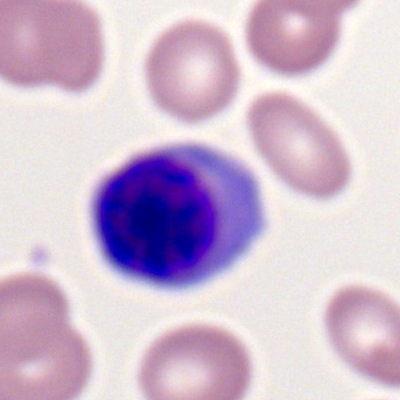

Specimen: peripheral blood smear.
Morphological class: lymphocyte.
Lineage: lymphoid.